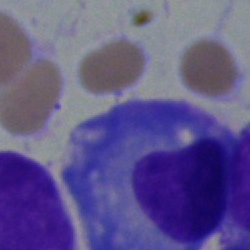 Cell = plasma cell.